MGG-stained. Bone marrow aspirate smear. Image size 250×250: 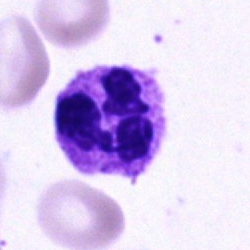 Q: Identify the cell.
A: A neutrophil (segmented).